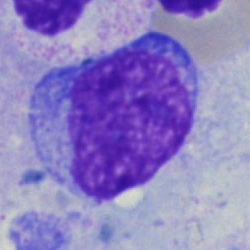

Cell: blast cell.